Bone marrow aspirate smear — 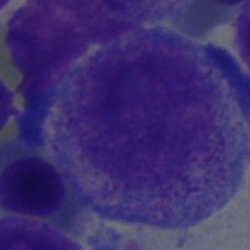Showing a progranulocyte.